Bone marrow smear; single-cell crop; May-Grünwald-Giemsa/Pappenheim stain.
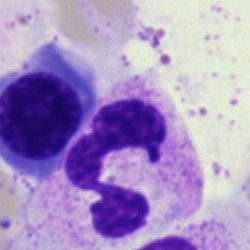

Q: What cell is this?
A: A neutrophil (segmented).